Bone marrow aspirate smear. Brightfield, 40× oil-immersion objective. May-Grünwald-Giemsa stain.
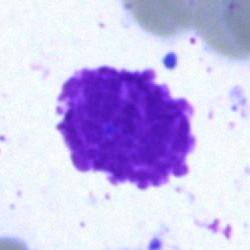The cell type is artifact.